Bone marrow smear:
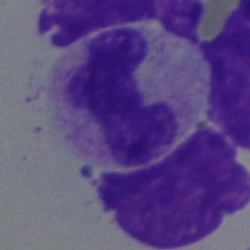
Morphology consistent with a metamyelocyte.